Bone marrow smear; cropped around one cell:
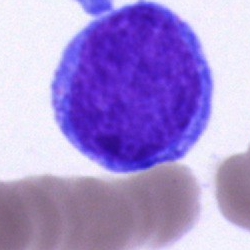 Impression — blast.